Peripheral blood film — 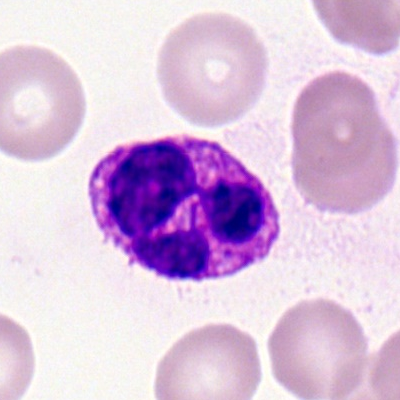

Specimen: peripheral blood smear.
Cell type: basophil.